Peripheral blood smear; Romanowsky-type stain.
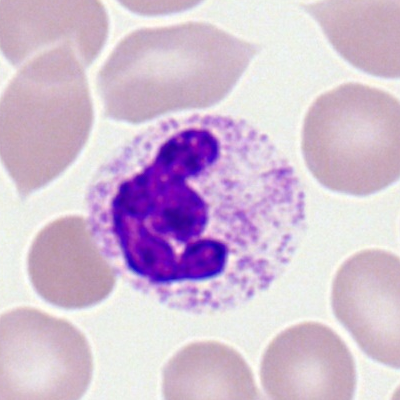Cell — segmented neutrophil.